Bone marrow aspirate smear:
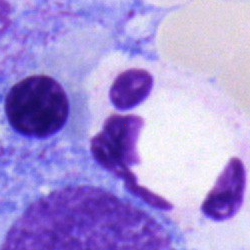

Q: Which cell type is shown here?
A: A polymorphonuclear neutrophil.